May-Grünwald-Giemsa stain · bone marrow aspirate smear · 250 by 250 pixels:
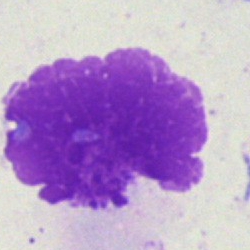Specimen: bone marrow smear.
Cell type: artefact.